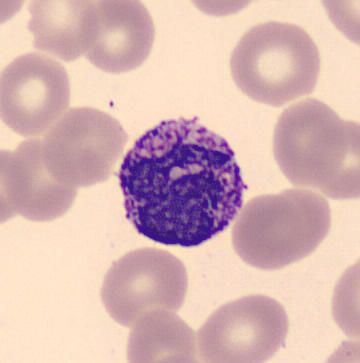 Morphology consistent with a basophil.
Acquisition: Peripheral blood film; MGG stain; field centered on one cell.